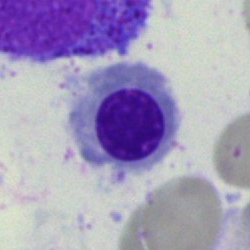Cell type — normoblast.